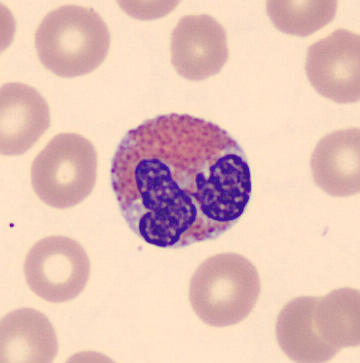Eosinophil.
Acquisition: Peripheral blood film · field centered on one cell.